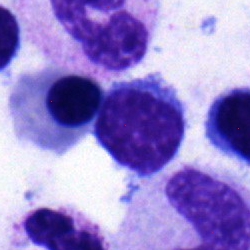Q: What is shown here?
A: Lymphocyte.